Bone marrow smear. Brightfield, 40× oil-immersion objective. Field centered on one cell:
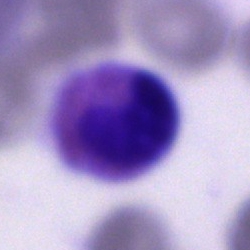 Impression → eosinophilic granulocyte.